Bone marrow smear: 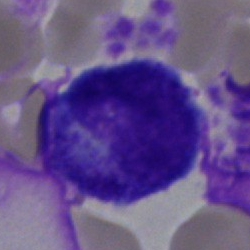
{"cell_type": "progranulocyte", "lineage": "myeloid"}